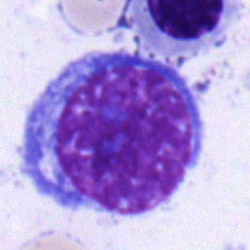
The cell type is erythroblast.